Brightfield, 40× oil-immersion objective; bone marrow aspirate smear; image size 250×250.
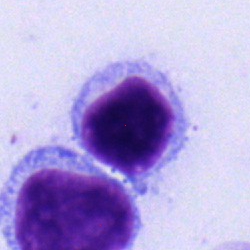 Q: What is the morphological classification of this cell?
A: This is a lymphocyte.